Field centered on one cell. Bone marrow aspirate smear. 250×250 px — 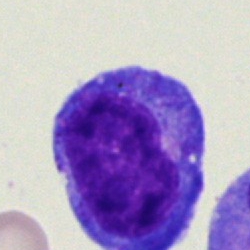Blast cell.